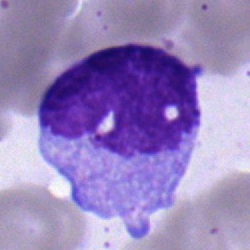Q: Which cell type is shown here?
A: Lymphocyte.